May-Grünwald-Giemsa/Pappenheim stain; bone marrow smear
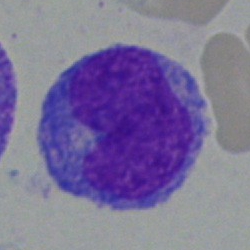This is a blast.